MGG-stained · bone marrow aspirate smear · 40× objective, oil immersion: 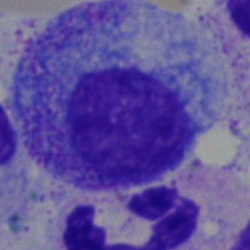
This is a progranulocyte.